Bone marrow aspirate smear; Pappenheim-stained; single-cell crop: 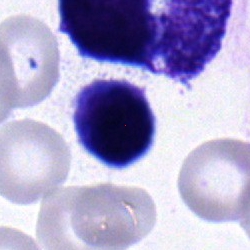 Q: What cell is this?
A: It is a lymphocyte.